Bone marrow smear.
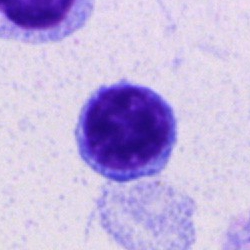 Q: What type of cell is this?
A: Lymphocyte.